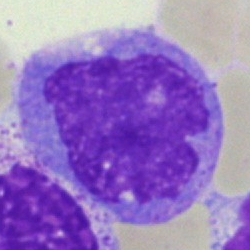

Morphology → monocyte.